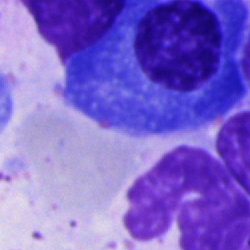 Morphological class — plasma cell.